MGG-stained · bone marrow aspirate smear · 250 by 250 pixels: 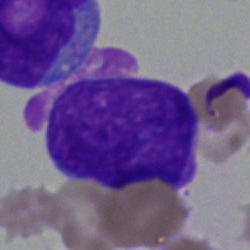
The cell shown is a blast.